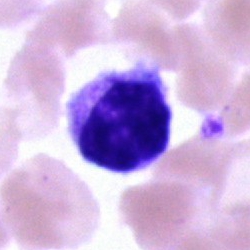

Lymphocyte.